250×250; bone marrow aspirate smear
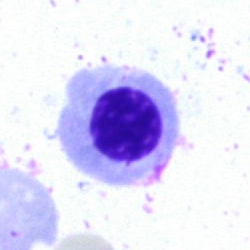
{"cell_type": "erythroblast", "lineage": "erythroid"}